Bone marrow smear · field centered on one cell · Pappenheim-stained.
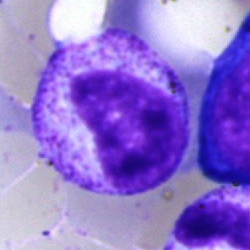{"cell_type": "metamyelocyte", "lineage": "myeloid"}